Bone marrow smear. Brightfield, 40× oil-immersion objective.
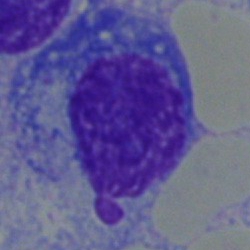

Morphology → plasmacyte.